Bone marrow smear.
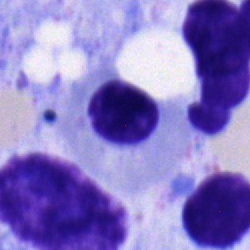 Impression → erythroblast.